Bone marrow smear; cropped around one cell:
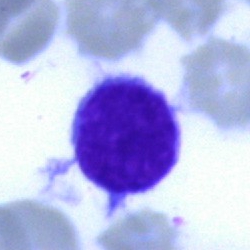 Cell at the center identified as a lymphocyte.